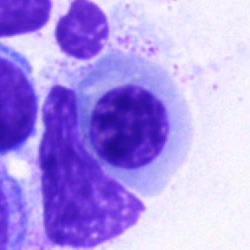Impression → erythroblast.